Bone marrow aspirate smear — 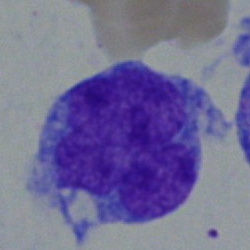

A blast cell.